May-Grünwald-Giemsa stain · bone marrow aspirate smear: 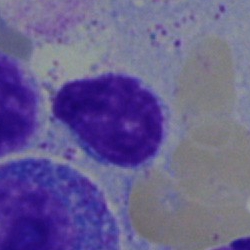 A lymphocyte.